Bone marrow aspirate smear; cropped around one cell:
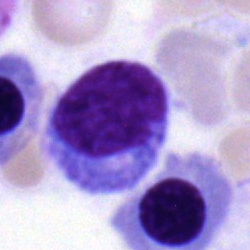 Morphology consistent with a monocyte.